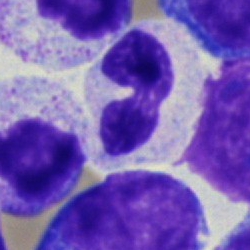
Specimen: bone marrow smear.
Cell type: polymorphonuclear neutrophil.
Lineage: myeloid.